Bone marrow aspirate smear: 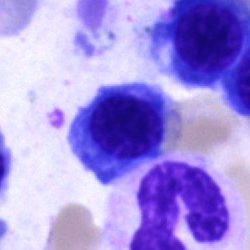Morphological class — erythroblast.